Image size 250×250. Bone marrow smear: 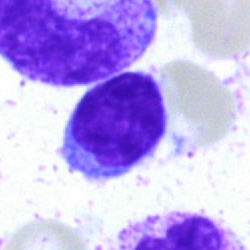
A lymphocyte.